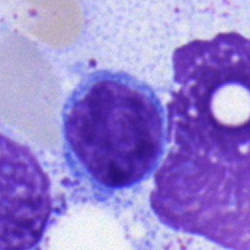 Specimen: bone marrow smear.
Cell: lymphocyte.